Bone marrow smear; May-Grünwald-Giemsa/Pappenheim stain:
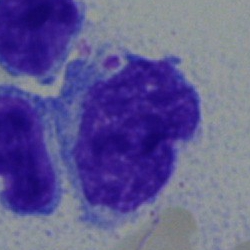Classification: lymphocyte.